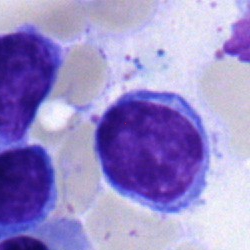

Morphology → lymphocyte.